Bone marrow smear: 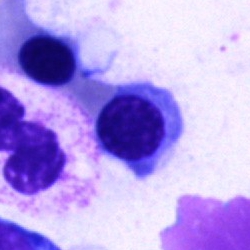
The morphological class is nucleated red blood cell.